Bone marrow smear
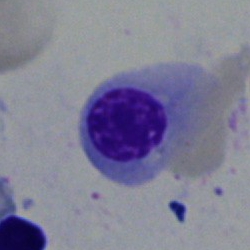 Specimen: bone marrow aspirate smear.
Classification: normoblast.